Romanowsky stain; 400 by 400 pixels; peripheral blood film.
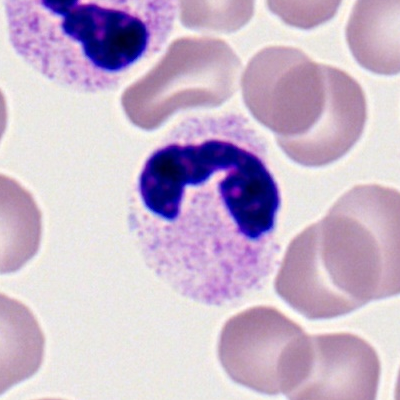

Segmented neutrophil.